Bone marrow smear. Brightfield, 40× oil-immersion objective: 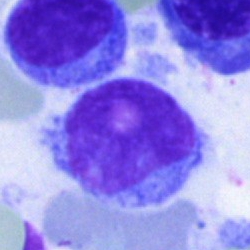

Classification: hairy cell.